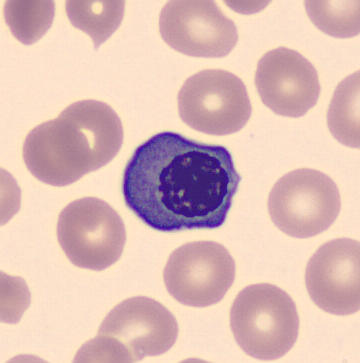
Impression — normoblast. Peripheral blood smear. 360×363.